Bone marrow smear — 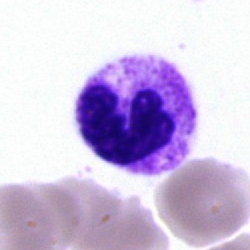 Q: What type of cell is this?
A: Neutrophil (segmented).